Bone marrow aspirate smear — 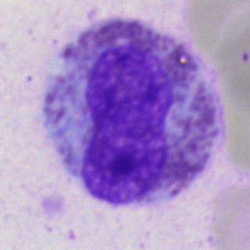

The classification is eosinophilic granulocyte.